Bone marrow aspirate smear.
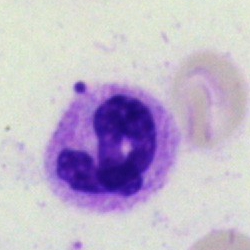
Specimen: bone marrow aspirate smear.
Classification: neutrophil (segmented).